Image size 250×250; bone marrow aspirate smear: 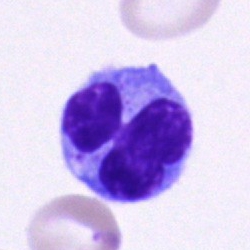Morphology consistent with an unidentifiable cell.